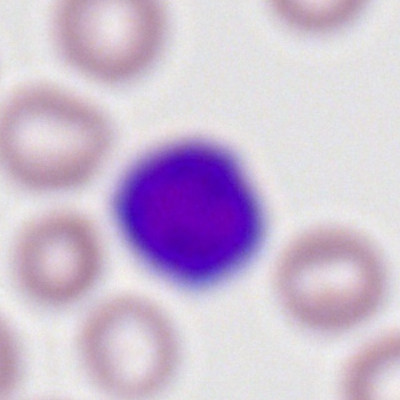 Q: Identify the cell.
A: It is a typical lymphocyte.